Bone marrow aspirate smear; brightfield microscopy, 40× oil immersion.
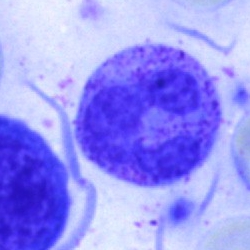
Morphology → segmented neutrophil.